Peripheral blood smear:
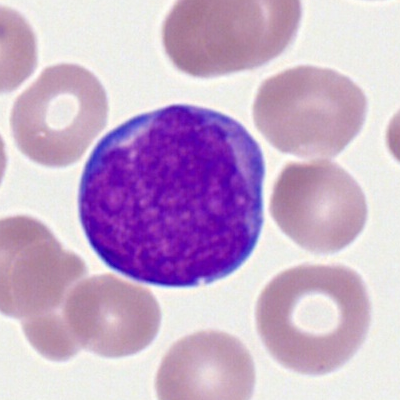
Morphological class — myeloid blast.